Peripheral blood film.
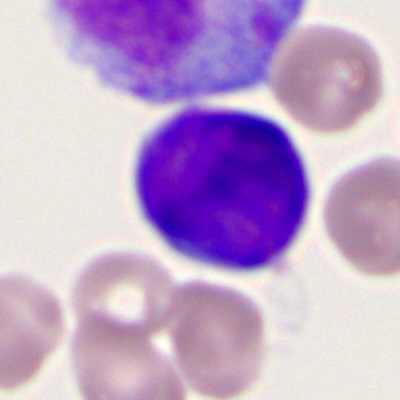Morphology — myeloid blast.